Bone marrow aspirate smear: 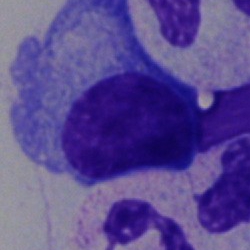 A plasma cell.